Bone marrow aspirate smear.
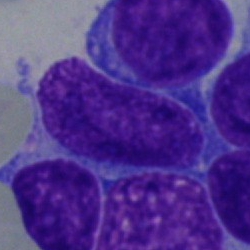
The classification is blast cell.